Bone marrow smear; MGG-stained — 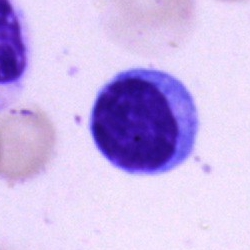
Morphological class = lymphocyte.